Pappenheim-stained. Cropped around one cell. Bone marrow aspirate smear:
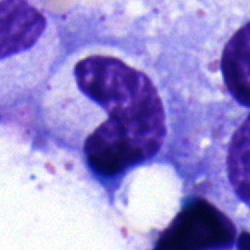Specimen: bone marrow aspirate smear.
Cell: band-form neutrophil.
Lineage: myeloid.